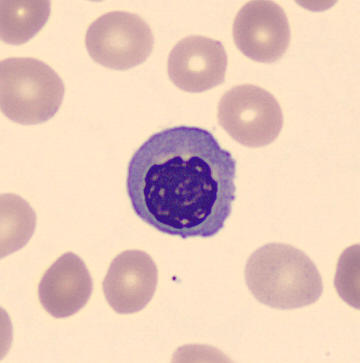
Peripheral blood smear showing an erythroblast.